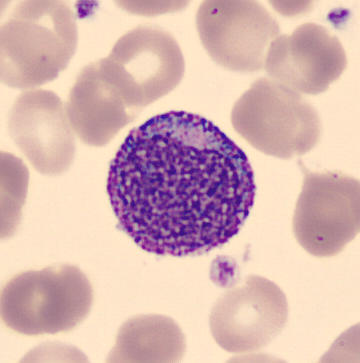

Morphology consistent with a progranulocyte.